Bone marrow aspirate smear
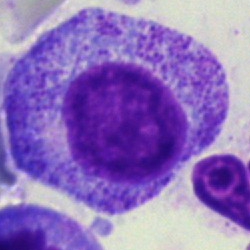Q: Which cell type is shown here?
A: It is a myelocyte.